Bone marrow aspirate smear · MGG-stained.
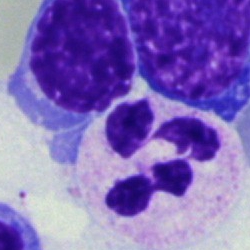
The cell shown is a neutrophil (segmented).